Bone marrow aspirate smear.
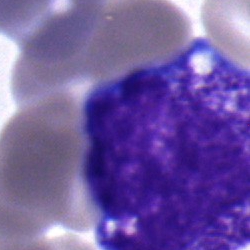
Q: What cell is this?
A: A progranulocyte.